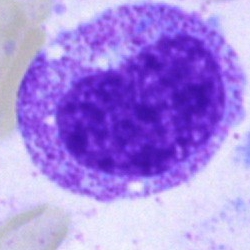 Cell = metamyelocyte.